40× objective, oil immersion · bone marrow aspirate smear.
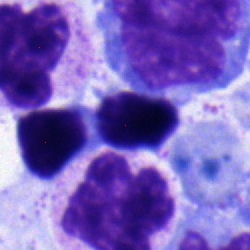 Specimen: bone marrow smear.
Cell: normoblast.
Lineage: erythroid.